Romanowsky stain; 100× oil immersion, 14.14 px/µm; peripheral blood smear
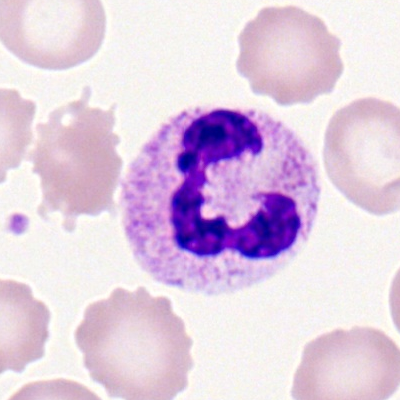
Specimen: peripheral blood smear.
Morphological class: neutrophil (segmented).
Lineage: myeloid.